Bone marrow smear:
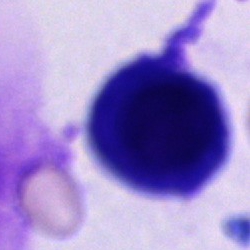
Cell type: plasmacyte.